Pappenheim-stained; bone marrow aspirate smear — 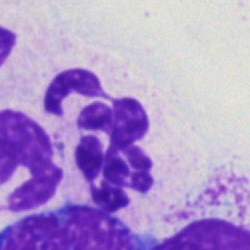 Specimen: bone marrow aspirate smear.
Classification: segmented neutrophil.
Lineage: myeloid.